Bone marrow smear.
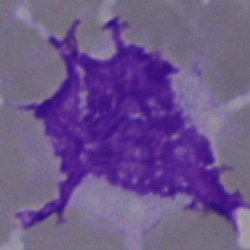An artefact.